Bone marrow aspirate smear.
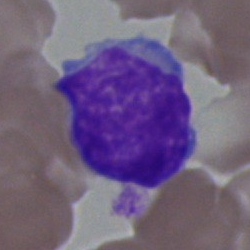
Q: Which cell type is shown here?
A: Lymphocyte.